Image size 250×250. Bone marrow aspirate smear.
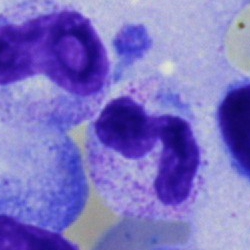

This is a stab cell.